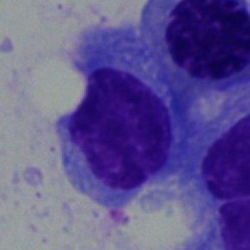
Q: What cell is this?
A: This is a plasmacyte.